Peripheral blood film. 100× objective, oil immersion.
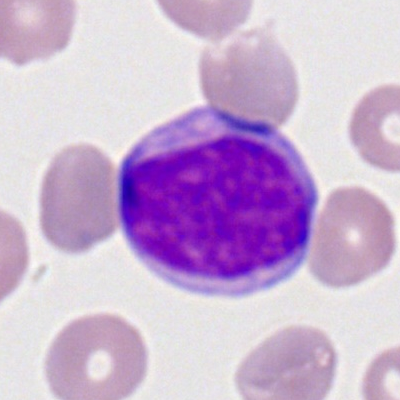The cell is myeloid blast.